Bone marrow aspirate smear · May-Grünwald-Giemsa stain: 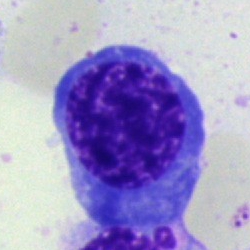 Cell type = nucleated red cell.